Bone marrow smear: 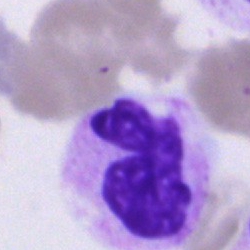 Q: What cell is this?
A: This is a neutrophil (segmented).